Bone marrow aspirate smear: 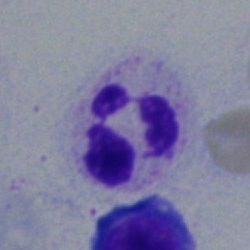 Cell = neutrophil (segmented).